Bone marrow smear
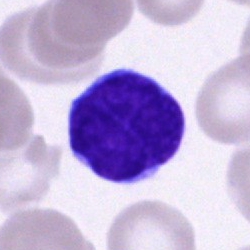

Cell type: lymphocyte.